Bone marrow aspirate smear. 40× objective, oil immersion.
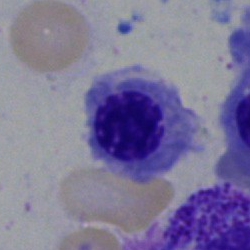

{"cell_type": "normoblast"}